Bone marrow aspirate smear
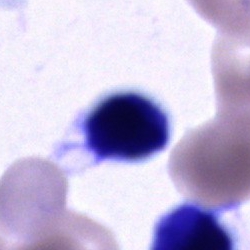Unidentifiable cell.